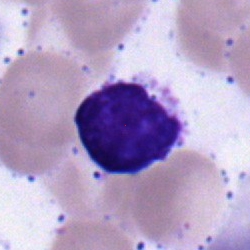 Q: Which cell type is shown here?
A: A lymphocyte.